Bone marrow smear: 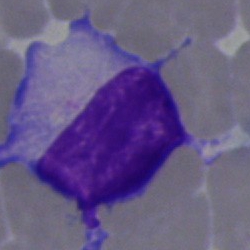 The cell shown is a lymphocyte.